Bone marrow smear
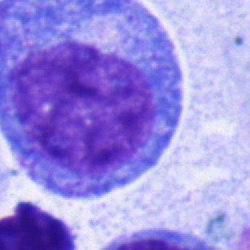
Classification — progranulocyte.